Brightfield, 40× oil-immersion objective; bone marrow aspirate smear:
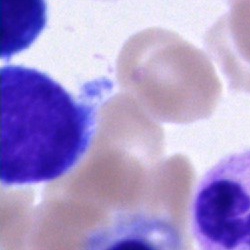

This is an unidentifiable cell.